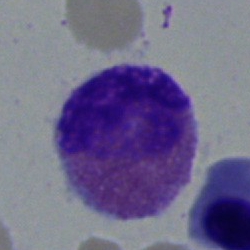Q: What cell is this?
A: An eosinophil.